Bone marrow smear — 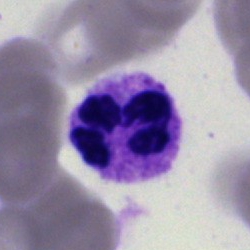

Specimen: bone marrow aspirate smear.
Classification: neutrophil (segmented).
Lineage: myeloid.